Peripheral blood smear
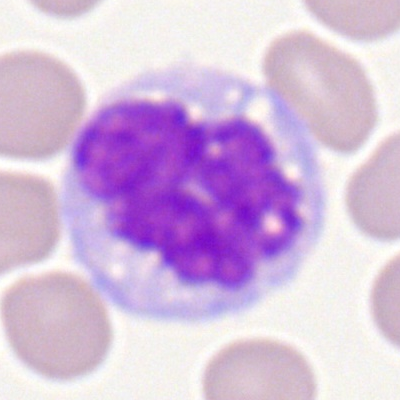Showing a monocyte.